Bone marrow aspirate smear:
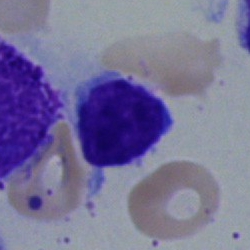
Lymphocyte.